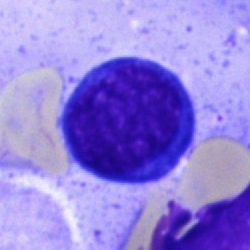
Classification — erythroblast.